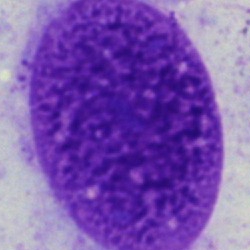
Q: What is shown here?
A: This is an artifact.